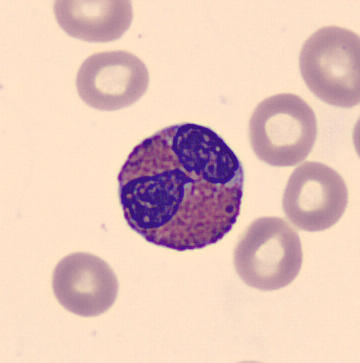Image: Peripheral blood film.
{"cell_type": "eosinophilic granulocyte"}